Peripheral blood film · MGG stain — 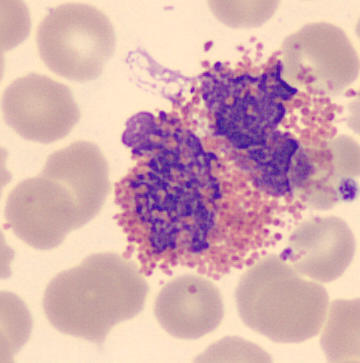 Specimen: peripheral blood smear.
Cell type: eosinophil.
Lineage: myeloid.